Bone marrow aspirate smear · May-Grünwald-Giemsa stain: 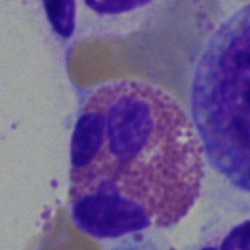

Cell at the center identified as an eosinophilic granulocyte.